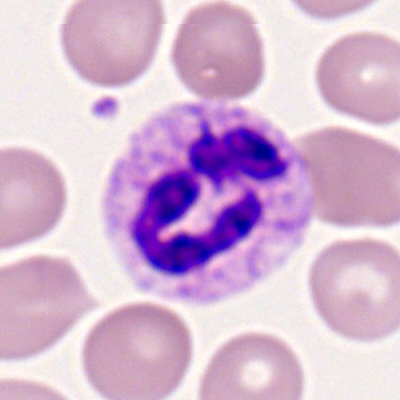A neutrophil (segmented) on a peripheral blood smear.